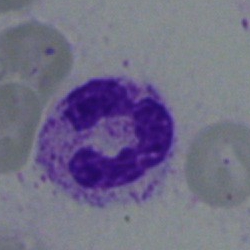

Morphological class — neutrophil (segmented).